Bone marrow aspirate smear.
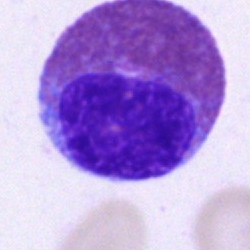Eosinophil.